Bone marrow smear. Brightfield, 40× oil-immersion objective. May-Grünwald-Giemsa/Pappenheim stain:
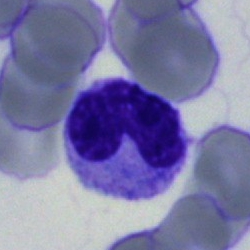
Showing a band neutrophil.